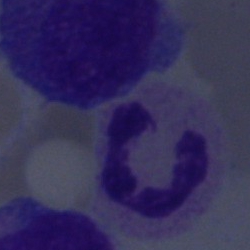

Classification = neutrophil (segmented).